Bone marrow smear: 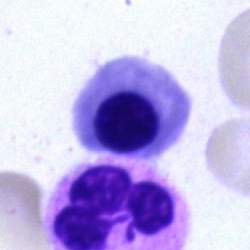
Showing a nucleated red cell.